Bone marrow aspirate smear:
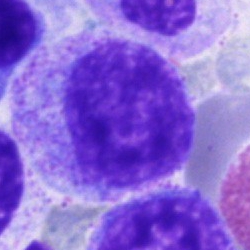The cell is progranulocyte.